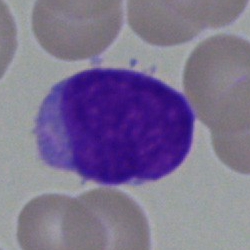Cell: blast cell.